Bone marrow smear. Single-cell crop
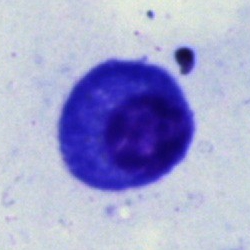 A plasma cell.